Peripheral blood smear: 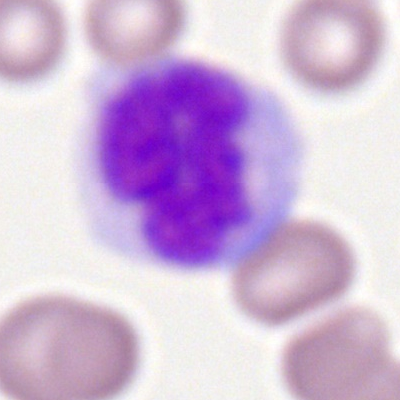

A monocyte.